Bone marrow aspirate smear:
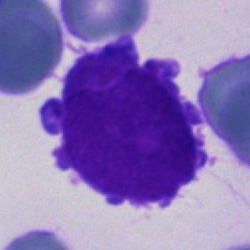

The cell type is blast.